Cell of interest centered in the field; bone marrow smear — 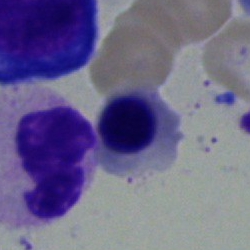Cell at the center identified as a normoblast.